Peripheral blood film
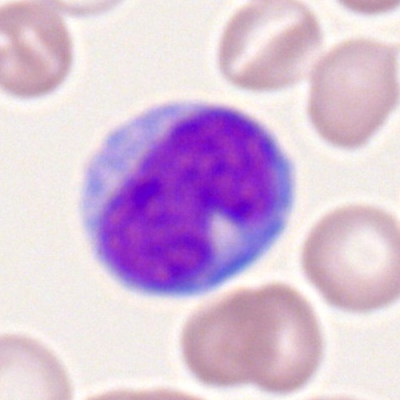 A monocyte.